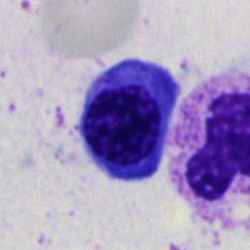
Q: Identify the cell.
A: Nucleated red cell.